40× objective, oil immersion; bone marrow aspirate smear
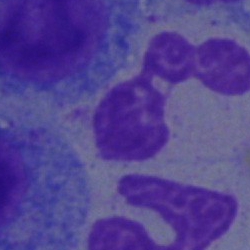

Q: What type of cell is this?
A: A neutrophil (segmented).